Bone marrow smear — 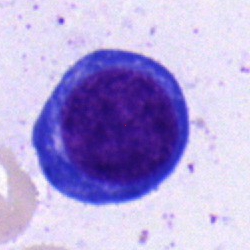 Classification = erythroblast.